Bone marrow aspirate smear
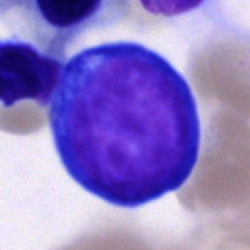
Specimen: bone marrow aspirate smear.
Cell type: pronormoblast.